Bone marrow smear · cell of interest centered in the field — 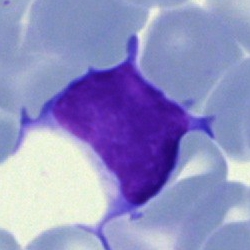 Classification = lymphocyte.